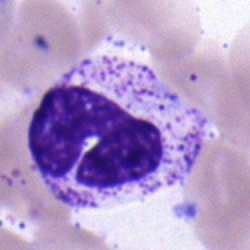 Specimen: bone marrow aspirate smear.
Cell: band neutrophil.